Bone marrow smear. Brightfield, 40× oil-immersion objective. May-Grünwald-Giemsa/Pappenheim stain — 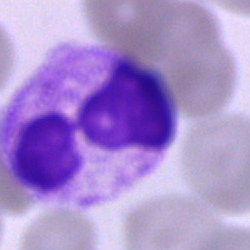 {"cell_type": "segmented neutrophil"}